Bone marrow smear
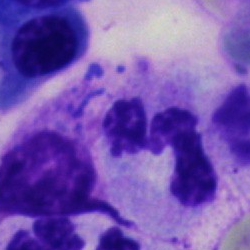Q: Which cell type is shown here?
A: A polymorphonuclear neutrophil.